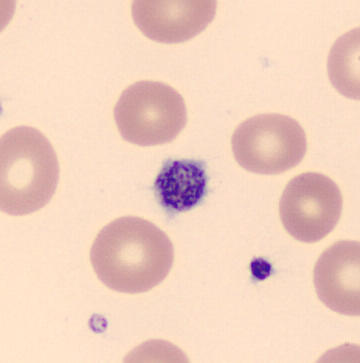 Specimen: peripheral blood film.
Cell type: platelet (thrombocyte).